Brightfield, 100× oil-immersion objective; image size 400×400; peripheral blood film
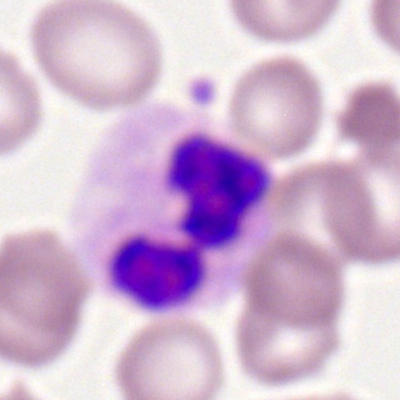

Q: Identify the cell.
A: This is a neutrophil (segmented).